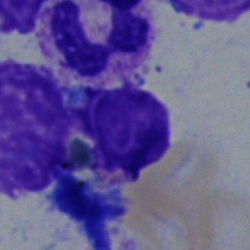 Cell — polymorphonuclear neutrophil.